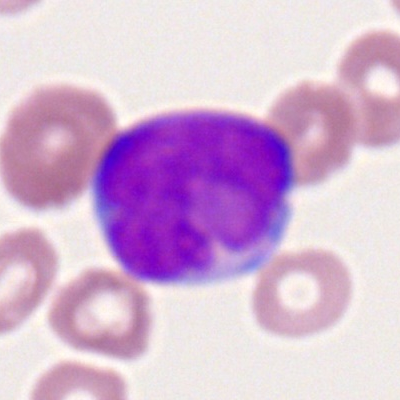 Showing a myeloblast.